250 by 250 pixels. Bone marrow smear
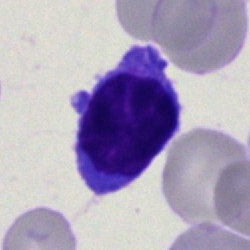{"cell_type": "lymphocyte", "lineage": "lymphoid"}